Bone marrow smear:
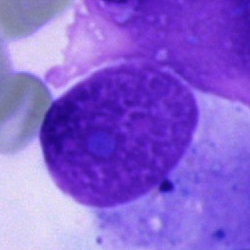 Q: What is shown here?
A: Artifact.